Bone marrow aspirate smear; 40× objective, oil immersion.
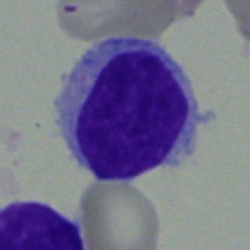Cell: lymphocyte.